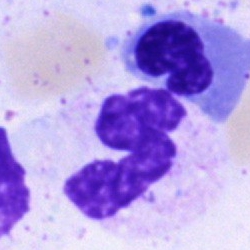

Specimen: bone marrow smear.
Classification: polymorphonuclear neutrophil.
Lineage: myeloid.